Bone marrow aspirate smear. May-Grünwald-Giemsa/Pappenheim stain
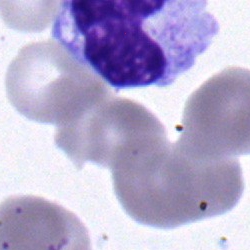
Cell — stab cell.